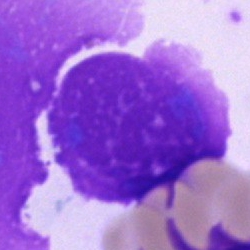The morphological class is artefact.